Peripheral blood smear: 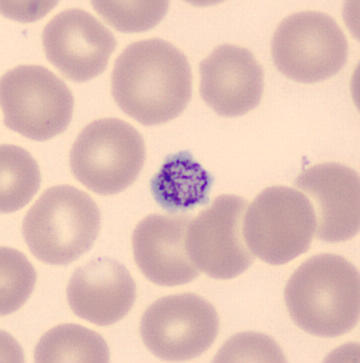This is a platelet.